Bone marrow smear; single-cell crop
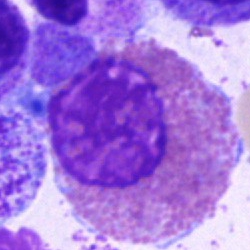

Morphology — eosinophil.